Peripheral blood film — 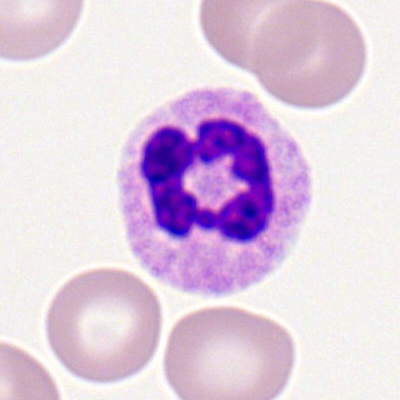 The cell type is polymorphonuclear neutrophil.